Bone marrow aspirate smear.
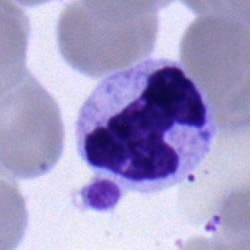 The cell shown is a neutrophil (segmented).